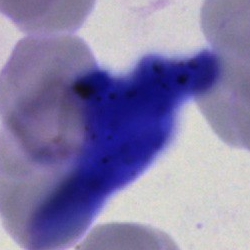

{"cell_type": "artifact"}